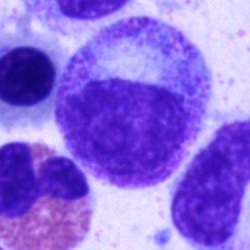The cell is promyelocyte.